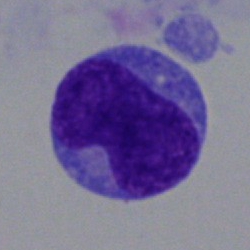Single-cell crop from a bone marrow smear: blast.